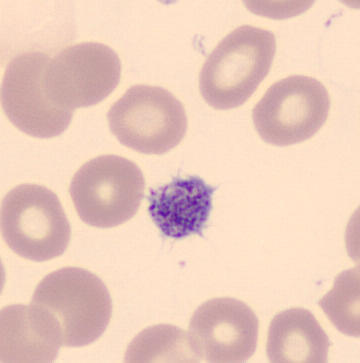Peripheral blood smear.

Q: What is this?
A: Platelet.